Peripheral blood smear — 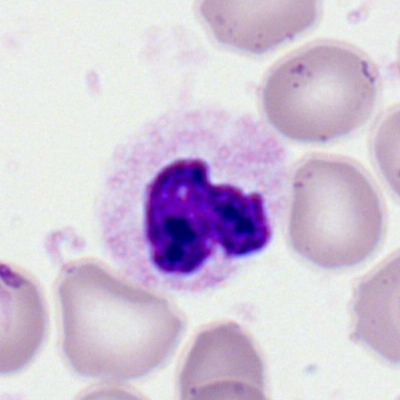
The cell type is neutrophil (segmented).